Field centered on one cell. Bone marrow aspirate smear. May-Grünwald-Giemsa stain — 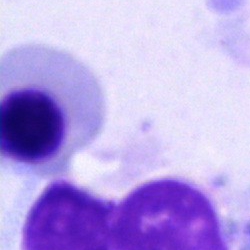

Q: Identify the cell.
A: It is a nucleated red cell.